40× oil immersion; bone marrow aspirate smear.
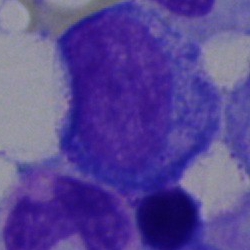
Specimen: bone marrow smear.
Morphological class: progranulocyte.